May-Grünwald-Giemsa stain. Bone marrow smear.
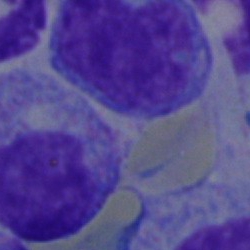

Impression — artifact.